Bone marrow smear.
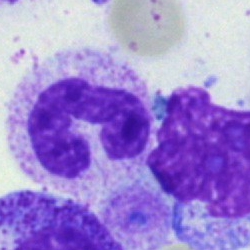 The cell shown is a neutrophil (band).